Bone marrow smear — 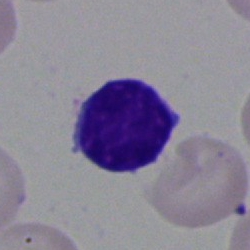
The cell shown is a lymphocyte.